Bone marrow smear: 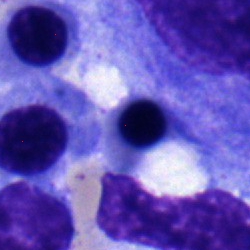 Q: What cell is this?
A: Erythroblast.